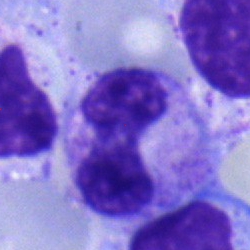 The cell shown is a neutrophil (band).